Bone marrow smear · May-Grünwald-Giemsa/Pappenheim stain.
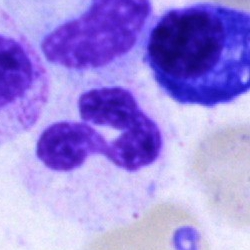 Specimen: bone marrow smear.
Cell: neutrophil (segmented).
Lineage: myeloid.